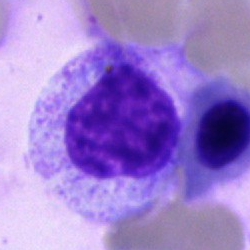Bone marrow aspirate smear, cell at the center — myelocyte.